Bone marrow aspirate smear
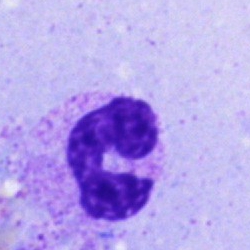
Cell at the center identified as a polymorphonuclear neutrophil.